Bone marrow aspirate smear:
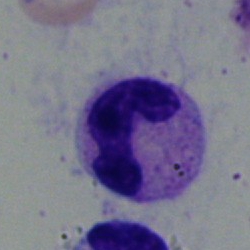
Neutrophil (band).